Bone marrow aspirate smear.
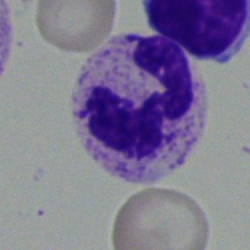

Specimen: bone marrow smear.
Cell: neutrophil (segmented).
Lineage: myeloid.